Bone marrow smear: 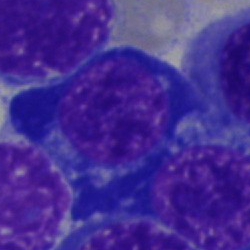Q: What is shown here?
A: This is a normoblast.